Bone marrow smear; brightfield microscopy, 40× oil immersion; single-cell crop — 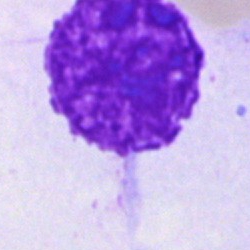

An artifact.